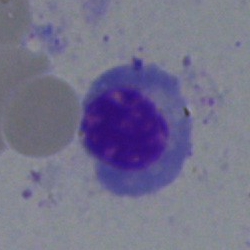
Bone marrow aspirate smear, cell at the center — normoblast.